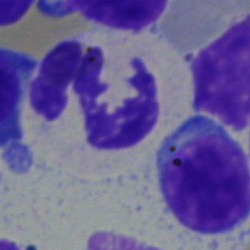

The cell shown is a neutrophil (segmented).